Bone marrow smear; May-Grünwald-Giemsa stain.
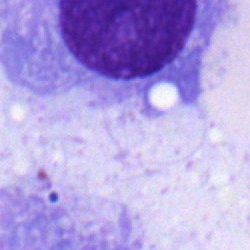 Specimen: bone marrow aspirate smear.
Cell type: plasma cell.